Peripheral blood film.
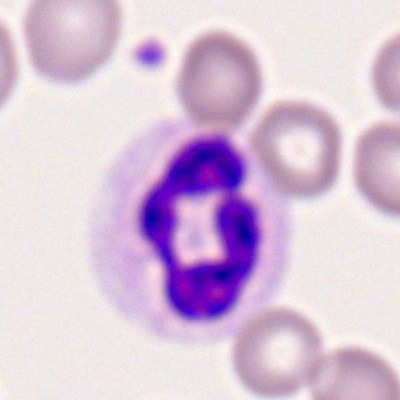{"cell_type": "neutrophil (segmented)", "lineage": "myeloid"}